Bone marrow smear
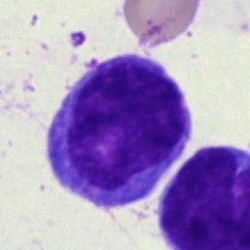 Cell = lymphocyte.